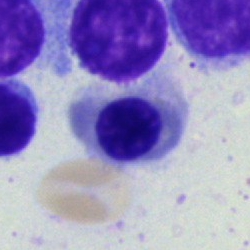 The cell type is nucleated red cell.